Romanowsky-stained · peripheral blood film:
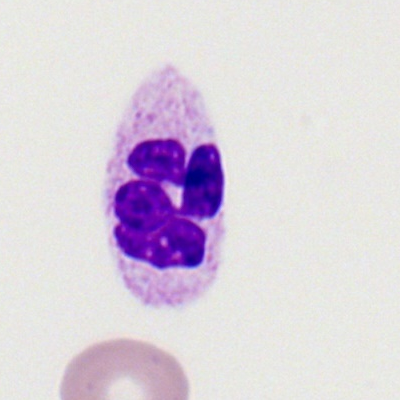Morphological class: neutrophil (segmented).